Bone marrow aspirate smear.
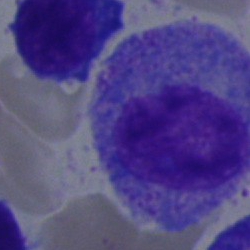This is a myelocyte.